Single-cell crop · bone marrow smear · image size 250×250:
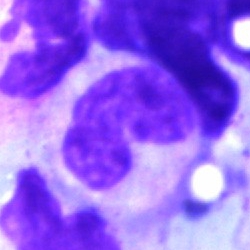 A stab cell.